Bone marrow smear
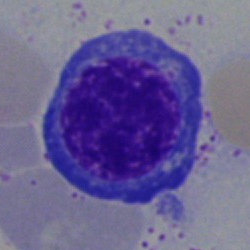

{"cell_type": "nucleated red blood cell"}